May-Grünwald-Giemsa/Pappenheim stain; bone marrow aspirate smear:
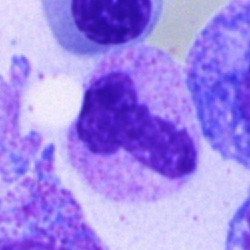 Q: Identify the cell.
A: It is a segmented neutrophil.